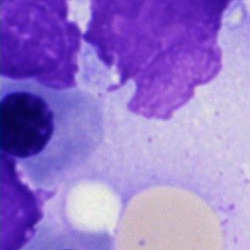

Cell = artefact.